Bone marrow aspirate smear
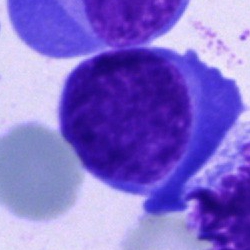
Cell at the center identified as a blast.